40× objective, oil immersion · bone marrow smear: 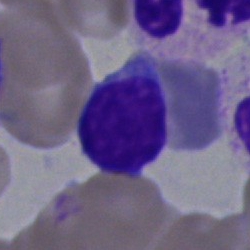

Morphology — lymphocyte.